40× oil immersion; bone marrow smear: 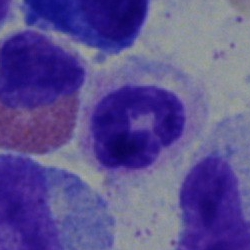 {"cell_type": "neutrophil (band)"}